Single-cell crop · May-Grünwald-Giemsa/Pappenheim stain · bone marrow aspirate smear:
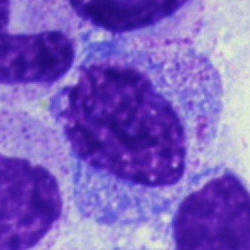

The cell shown is a progranulocyte.